Bone marrow smear — 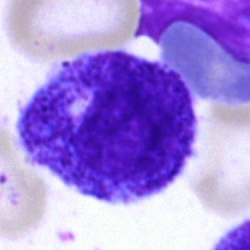
Cell at the center identified as a promyelocyte.